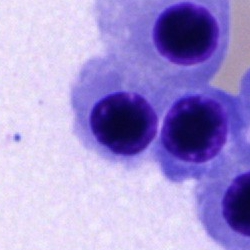 The morphological class is erythroblast.